Single-cell crop; bone marrow aspirate smear: 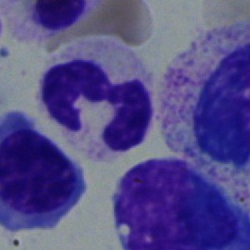

Morphological class: neutrophil (segmented).